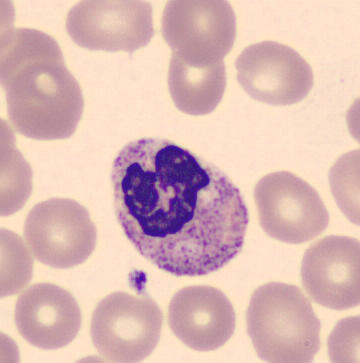

Imaged on a CellaVision DM96 analyser.
Specimen: peripheral blood smear.
Cell: segmented neutrophil.